Bone marrow smear · brightfield microscopy, 40× oil immersion · image size 250×250
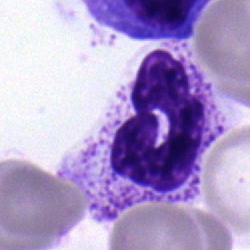 Q: What cell is this?
A: This is a segmented neutrophil.